Peripheral blood smear. 400×400. Cell of interest centered in the field:
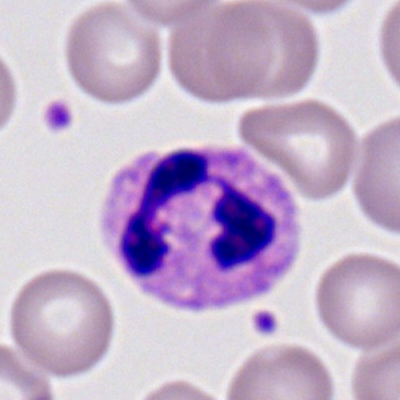
Neutrophil (segmented).